Field centered on one cell · bone marrow aspirate smear · brightfield, 40× oil-immersion objective: 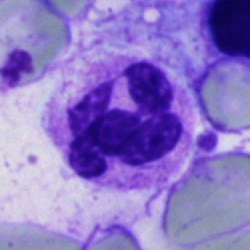
{"cell_type": "segmented neutrophil", "lineage": "myeloid"}